Peripheral blood smear. 100× oil immersion, 14.14 px/µm
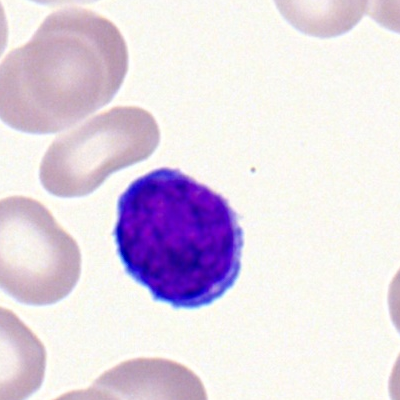 Q: What cell is this?
A: A typical lymphocyte.